Bone marrow aspirate smear
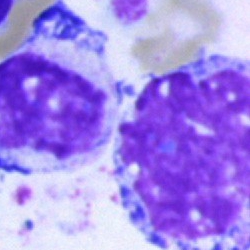An artefact.